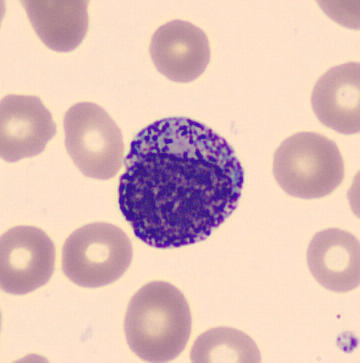

Morphology consistent with a progranulocyte.

Preparation: Peripheral blood smear.